Bone marrow aspirate smear: 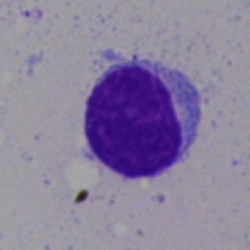 Specimen: bone marrow aspirate smear.
Classification: lymphocyte.